Bone marrow smear
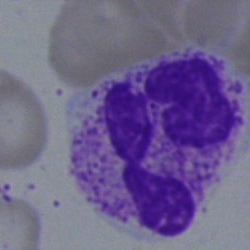 A polymorphonuclear neutrophil.